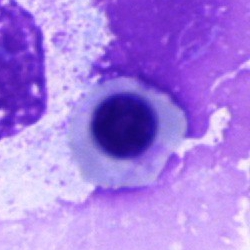

This is a blast cell.